Bone marrow smear
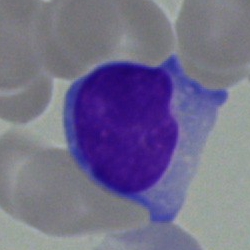

Lymphocyte.